Bone marrow smear: 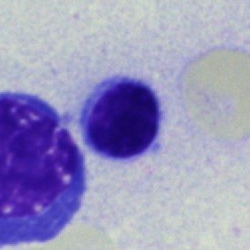

Lymphocyte.